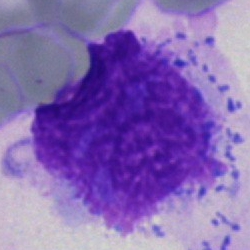Artefact.